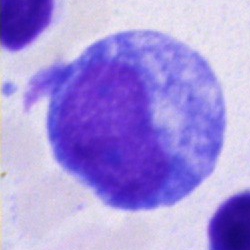Morphology consistent with a progranulocyte.